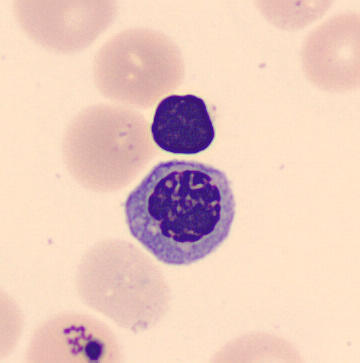Cell type — nucleated red cell.